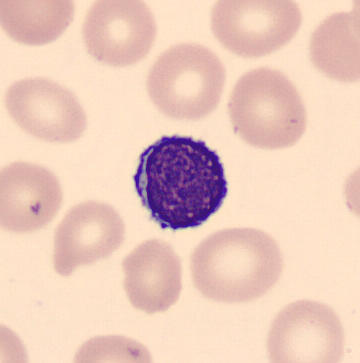A lymphocyte.
Acquisition: Peripheral blood smear.